Peripheral blood smear.
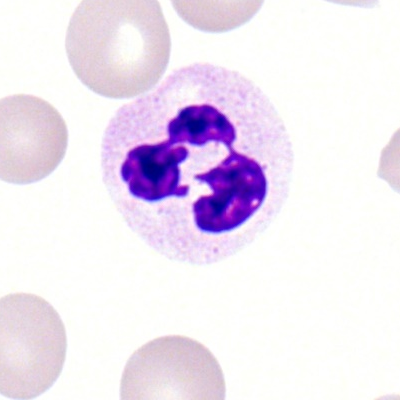 Impression — segmented neutrophil.